Bone marrow smear: 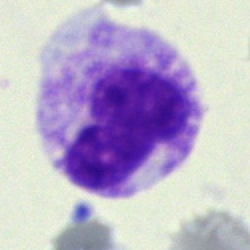Neutrophil (band).